Cell of interest centered in the field · bone marrow aspirate smear: 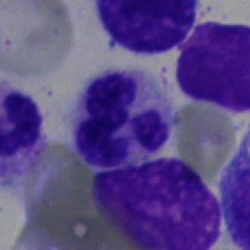 This is a polymorphonuclear neutrophil.